Romanowsky-stained. M8 digital microscope (Precipoint), 100× oil immersion. Peripheral blood film:
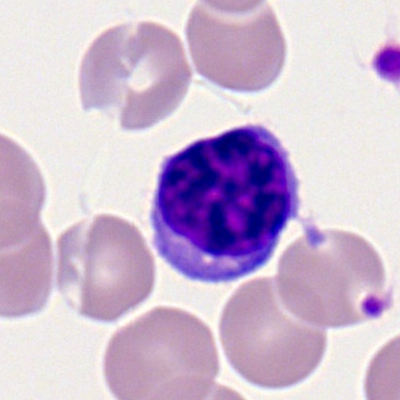
Morphology → lymphocyte.